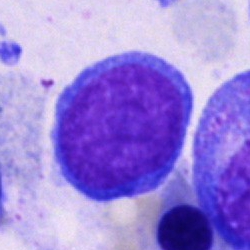{"cell_type": "blast"}